Bone marrow aspirate smear. Cropped around one cell
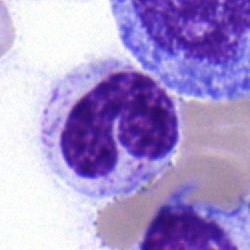The classification is band-form neutrophil.